Bone marrow aspirate smear; cell of interest centered in the field; 40× oil immersion: 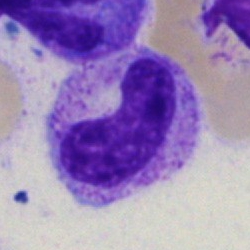

This is a neutrophil (band).